Peripheral blood smear.
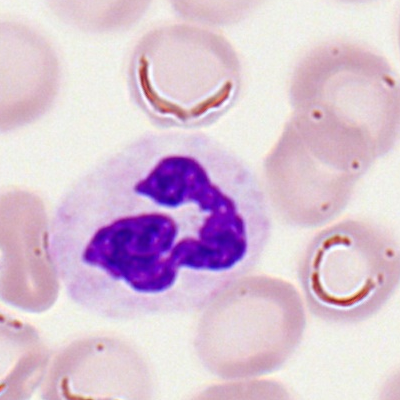
Impression → polymorphonuclear neutrophil.